Bone marrow smear
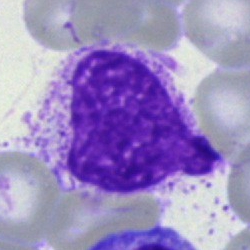 Specimen: bone marrow smear.
Cell: artefact.